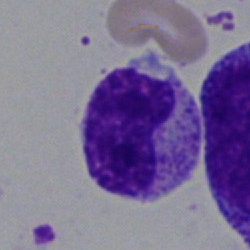

Morphology — metamyelocyte.